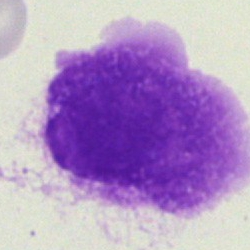
Q: What is shown here?
A: Artifact.